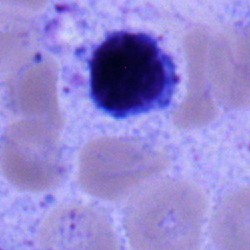Q: What is shown here?
A: Lymphocyte.